May-Grünwald-Giemsa/Pappenheim stain; bone marrow smear.
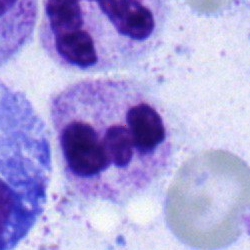Cell = polymorphonuclear neutrophil.